Bone marrow smear · field centered on one cell — 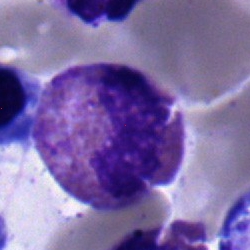

Morphology — eosinophilic granulocyte.